Bone marrow aspirate smear.
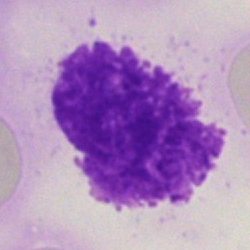

Artefact.